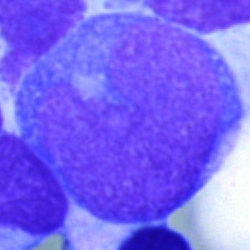

Blast cell.